Peripheral blood smear; automated cell imaging (CellaVision DM96) — 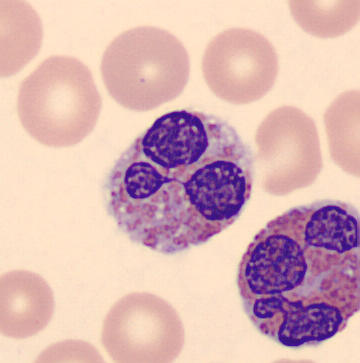

The cell shown is an eosinophilic granulocyte.